Peripheral blood film. Image size 400×400. 100× objective, oil immersion
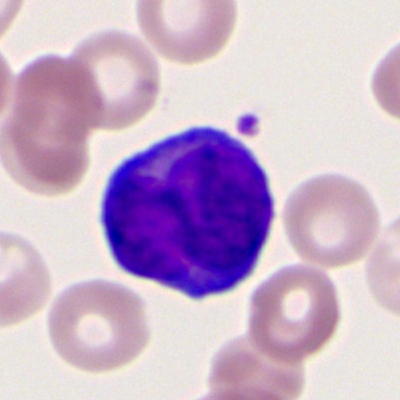
Impression — myeloblast.